40× oil immersion. Bone marrow smear. Cell of interest centered in the field:
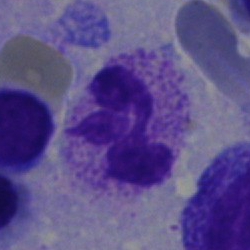 Q: What type of cell is this?
A: A segmented neutrophil.